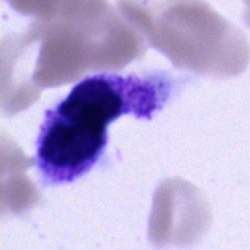

{"cell_type": "unidentifiable cell"}